Bone marrow aspirate smear.
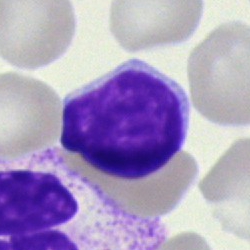
Q: Which cell type is shown here?
A: It is a lymphocyte.